Bone marrow aspirate smear · 250 by 250 pixels:
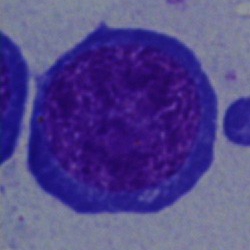
{"cell_type": "proerythroblast"}